Bone marrow smear — 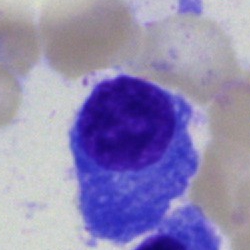
Specimen: bone marrow aspirate smear.
Classification: plasma cell.
Lineage: lymphoid.